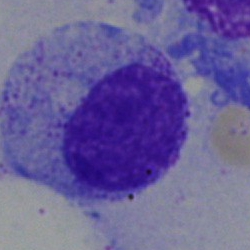Single-cell crop from a bone marrow smear: promyelocyte.